Bone marrow smear; MGG-stained.
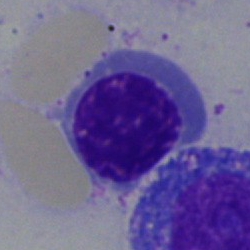Morphology — nucleated red blood cell.